Bone marrow smear — 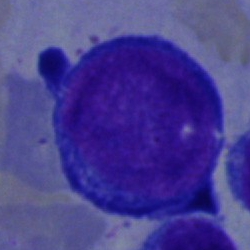 Cell at the center identified as a pronormoblast.